Bone marrow aspirate smear.
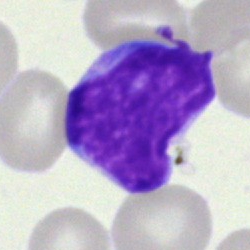Morphology consistent with a blast cell.